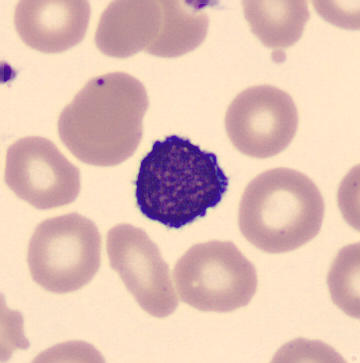Morphology — lymphocyte.